Bone marrow smear · single-cell crop
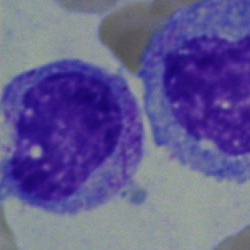 A myelocyte.